Field centered on one cell; bone marrow aspirate smear — 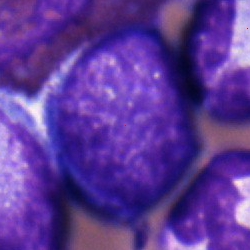 A blast cell.